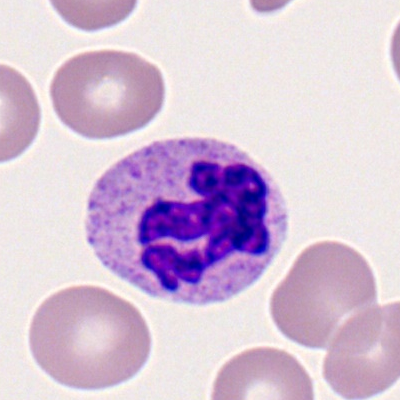
Neutrophil (segmented).